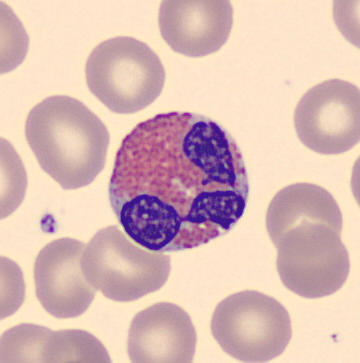 Q: Which cell type is shown here?
A: This is an eosinophil.